Bone marrow smear. Field centered on one cell. Pappenheim-stained: 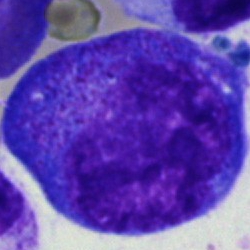
Cell = promyelocyte.